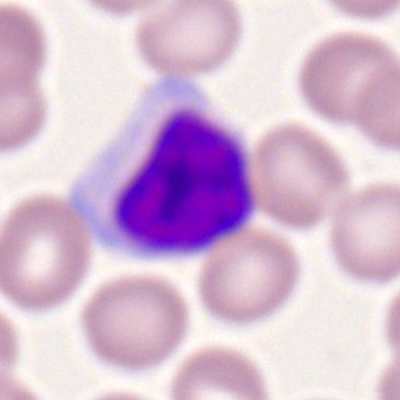

Classification = lymphocyte.